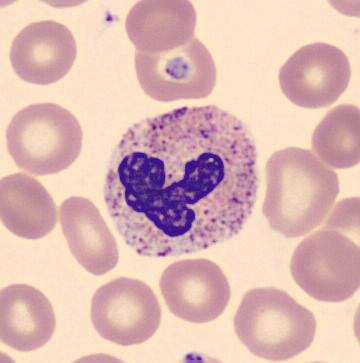
Peripheral blood film, cell at the center — polymorphonuclear neutrophil.